Bone marrow smear: 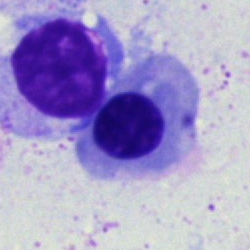 Q: What is the morphological classification of this cell?
A: This is a nucleated red cell.